Peripheral blood film
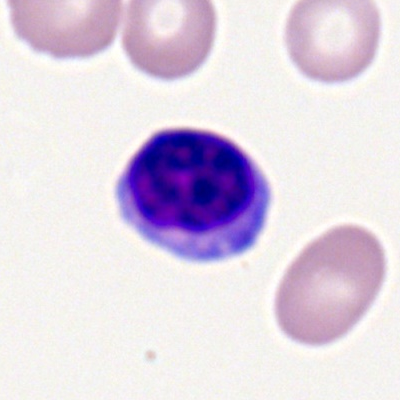
Q: Which cell type is shown here?
A: It is a lymphocyte.